Bone marrow aspirate smear.
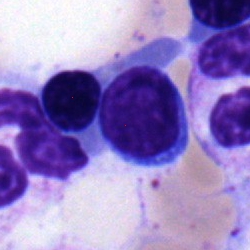
Q: What type of cell is this?
A: Lymphocyte.